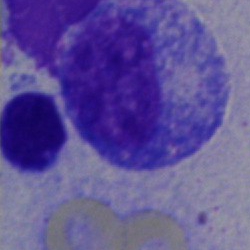

Impression — promyelocyte.